Bone marrow smear.
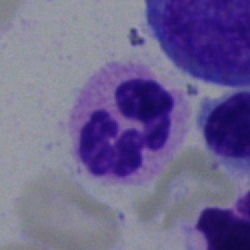 Morphology — polymorphonuclear neutrophil.